MGG-stained · bone marrow smear — 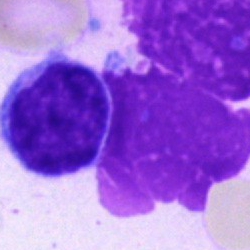 Q: What cell is this?
A: A lymphocyte.